Bone marrow aspirate smear.
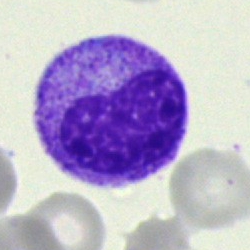

The morphological class is metamyelocyte.